Peripheral blood smear — 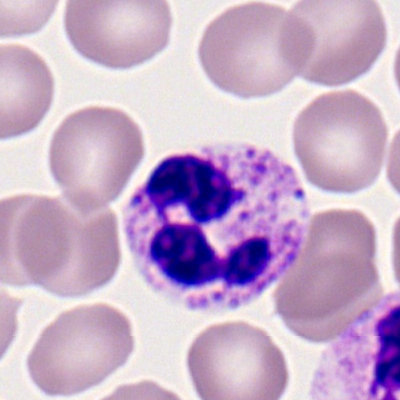 Impression → polymorphonuclear neutrophil.